Brightfield microscopy, 40× oil immersion; bone marrow smear; cropped around one cell.
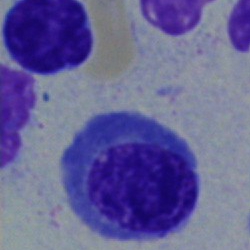

Morphology → normoblast.